Bone marrow smear: 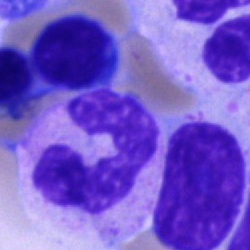

This is a neutrophil (segmented).